Bone marrow aspirate smear. Pappenheim-stained. Cropped around one cell: 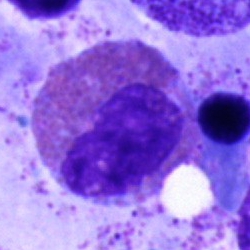{"cell_type": "eosinophilic granulocyte", "lineage": "myeloid"}